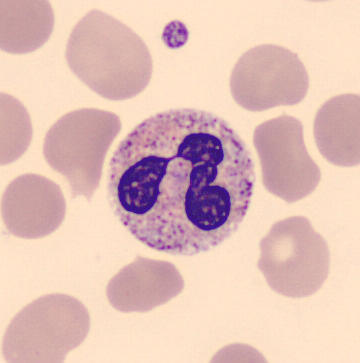
Preparation: Peripheral blood film. 360×363. Q: What is shown here?
A: A polymorphonuclear neutrophil.